Bone marrow smear.
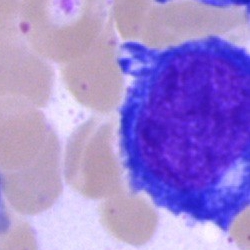
Q: What is the morphological classification of this cell?
A: Proerythroblast.